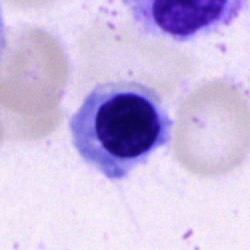 Q: What type of cell is this?
A: A nucleated red cell.